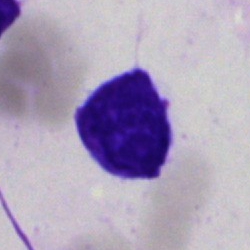Q: What is shown here?
A: An artefact.